Bone marrow smear:
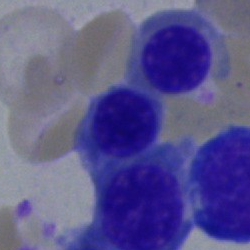A nucleated red cell.